Bone marrow aspirate smear: 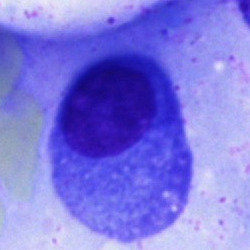

Plasma cell.